Bone marrow aspirate smear:
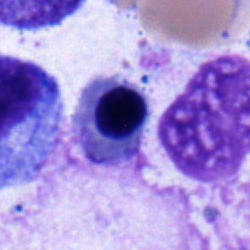Morphology consistent with a nucleated red cell.